Bone marrow smear:
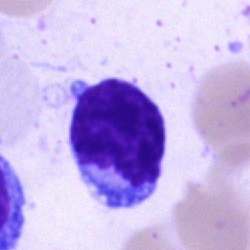 Morphology — lymphocyte.